40× objective, oil immersion; bone marrow aspirate smear: 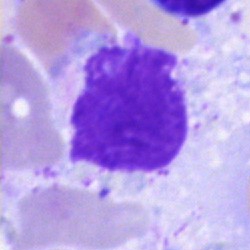The classification is artifact.